Bone marrow smear.
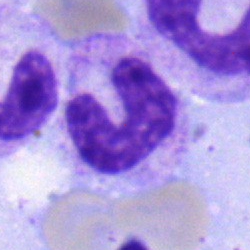

Q: What type of cell is this?
A: It is a neutrophil (band).